Bone marrow smear · May-Grünwald-Giemsa/Pappenheim stain: 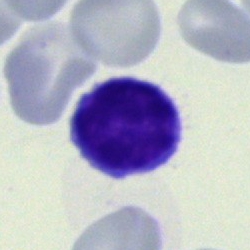The cell shown is a lymphocyte.